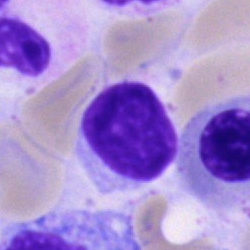

Classification = lymphocyte.